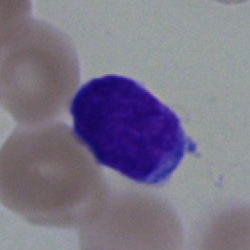The cell shown is a lymphocyte.